Bone marrow smear
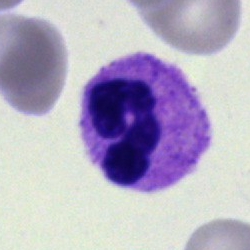 Morphology → segmented neutrophil.